Bone marrow aspirate smear · May-Grünwald-Giemsa/Pappenheim stain — 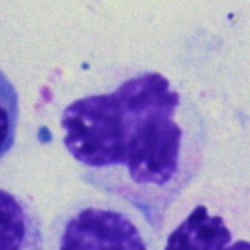
Specimen: bone marrow aspirate smear.
Morphological class: polymorphonuclear neutrophil.